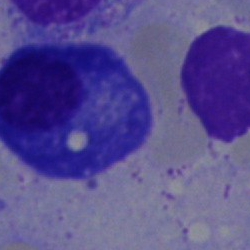
Morphology — plasma cell.